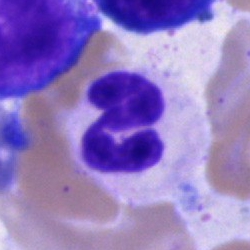

Classification — polymorphonuclear neutrophil.